Pappenheim-stained; bone marrow smear; cropped around one cell — 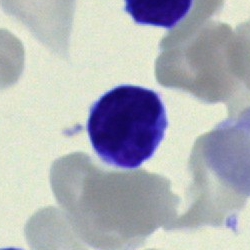
Specimen: bone marrow smear.
Cell: lymphocyte.
Lineage: lymphoid.